Bone marrow aspirate smear.
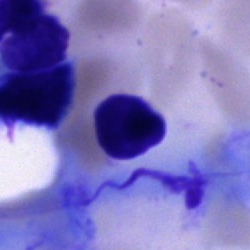
Impression — artifact.